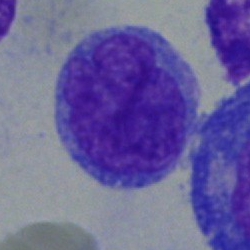 Q: What is shown here?
A: This is a blast.